Brightfield, 40× oil-immersion objective; bone marrow aspirate smear; cropped around one cell — 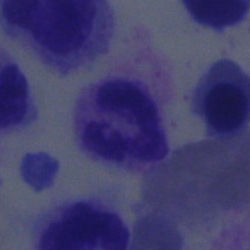

Q: Which cell type is shown here?
A: This is a segmented neutrophil.